Peripheral blood film — 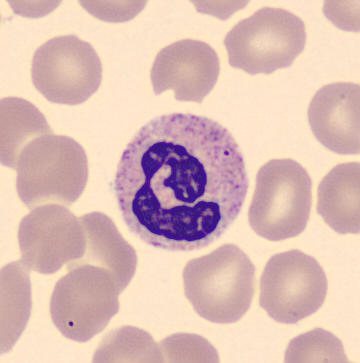 Showing a segmented neutrophil.